Bone marrow aspirate smear:
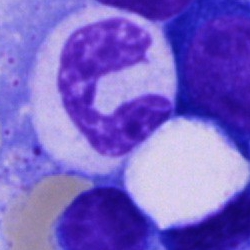 Morphology consistent with a neutrophil (segmented).